Bone marrow aspirate smear; MGG-stained: 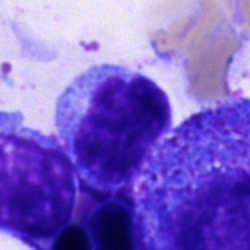

{"cell_type": "unidentifiable cell"}